Bone marrow smear; 250×250; single-cell crop
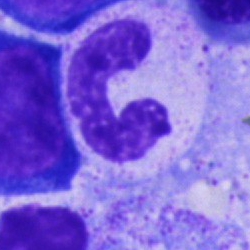

The classification is stab cell.